Peripheral blood film: 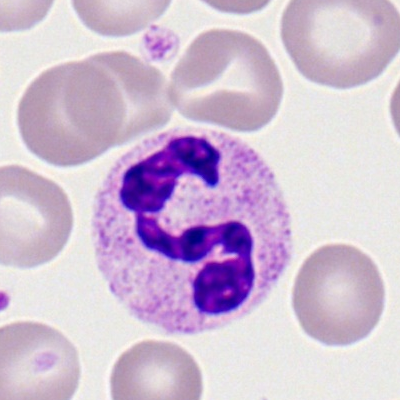Neutrophil (segmented).